Bone marrow smear.
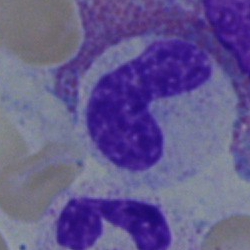
Cell at the center identified as a band-form neutrophil.